Field centered on one cell · May-Grünwald-Giemsa/Pappenheim stain · bone marrow smear
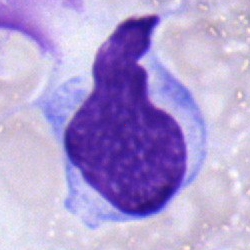
Cell = lymphocyte.